Bone marrow aspirate smear.
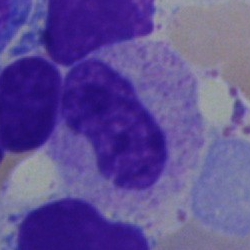 This is a metamyelocyte.